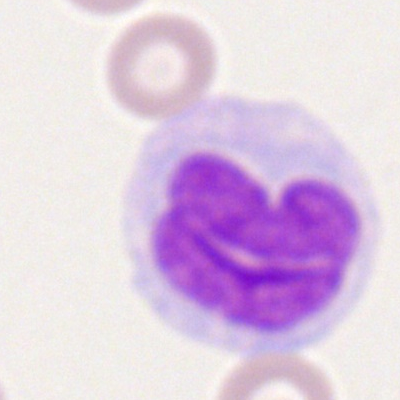
A monocyte on a peripheral blood smear.